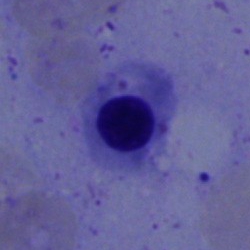
Q: Which cell type is shown here?
A: This is a normoblast.